Bone marrow smear: 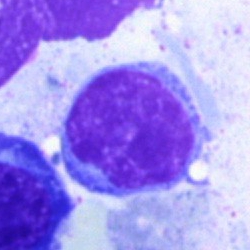

Impression — lymphocyte.